Peripheral blood film.
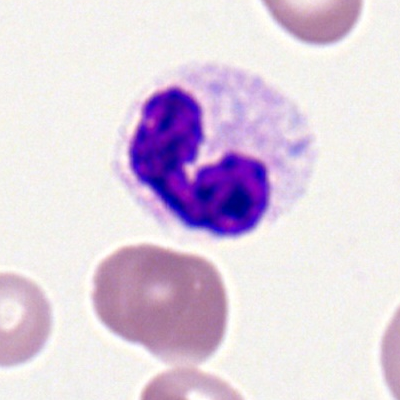Segmented neutrophil.